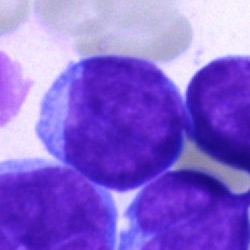Q: Which cell type is shown here?
A: It is a blast cell.